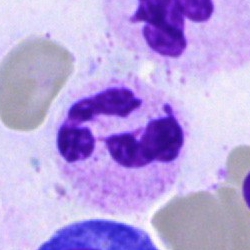 Cell type — neutrophil (segmented).